Peripheral blood film · Romanowsky stain
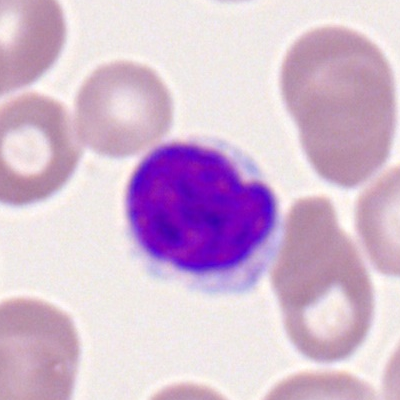Morphology consistent with a typical lymphocyte.